Bone marrow smear. 40× objective, oil immersion:
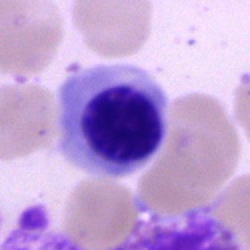Q: What is the morphological classification of this cell?
A: This is a normoblast.